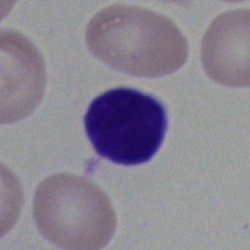
Q: What is the morphological classification of this cell?
A: It is a lymphocyte.